Bone marrow aspirate smear · field centered on one cell — 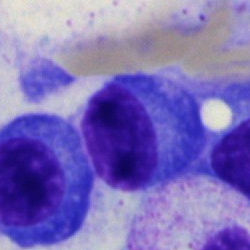 Classification — plasma cell.